Brightfield microscopy, 40× oil immersion; bone marrow aspirate smear; May-Grünwald-Giemsa/Pappenheim stain: 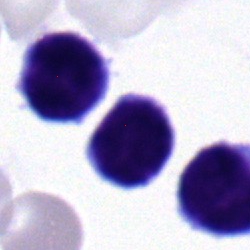
A lymphocyte.